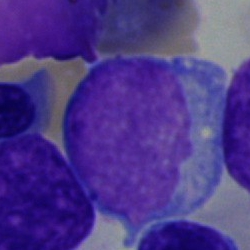
Specimen: bone marrow smear.
Classification: blast cell.